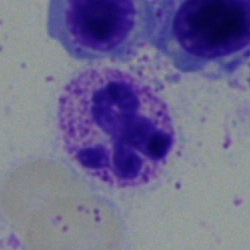
Classification — segmented neutrophil.